MGG-stained · bone marrow aspirate smear.
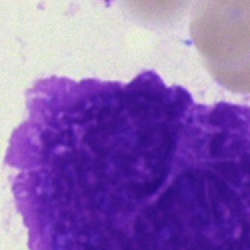Morphology → artefact.